Bone marrow smear — 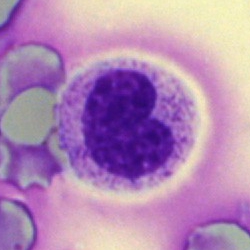
Q: What cell is this?
A: A metamyelocyte.